Single-cell crop · peripheral blood film · Romanowsky stain — 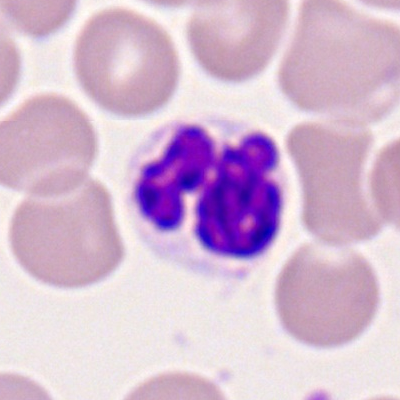
Cell type: neutrophil (segmented).